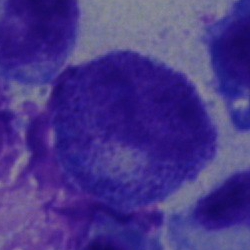Specimen: bone marrow aspirate smear.
Cell: promyelocyte.
Lineage: myeloid.